Brightfield, 100× oil-immersion objective. Romanowsky-stained. Peripheral blood smear
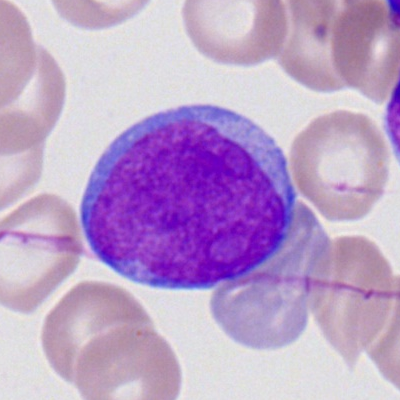

Showing a myeloblast.